Bone marrow smear — 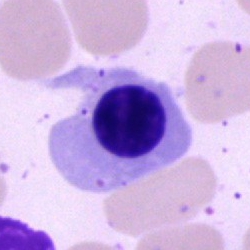

{"cell_type": "nucleated red cell", "lineage": "erythroid"}